Bone marrow smear.
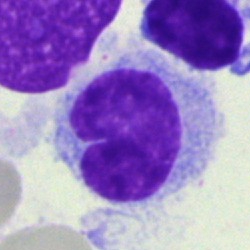The classification is hairy cell.